Bone marrow aspirate smear · Pappenheim-stained · 250 by 250 pixels — 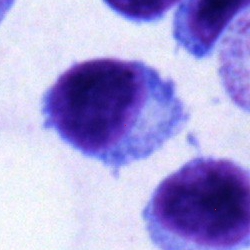Plasma cell.